May-Grünwald-Giemsa stain; bone marrow smear.
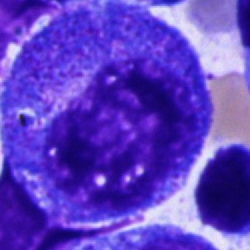
Specimen: bone marrow smear.
Morphological class: promyelocyte.